Bone marrow smear.
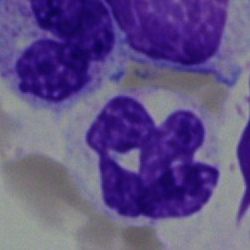A segmented neutrophil.